Brightfield microscopy, 40× oil immersion. Bone marrow aspirate smear:
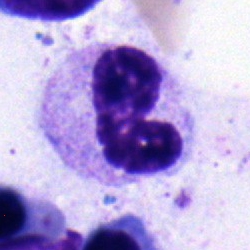Q: What is the morphological classification of this cell?
A: Neutrophil (band).